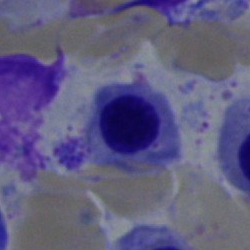
A nucleated red cell.